Bone marrow smear; image size 250×250.
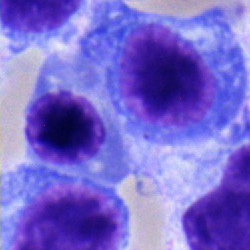
Cell type = normoblast.